May-Grünwald-Giemsa/Pappenheim stain. Bone marrow aspirate smear — 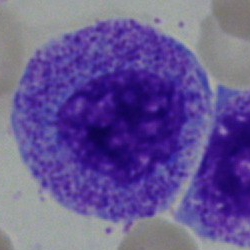
Morphology consistent with a promyelocyte.